Bone marrow aspirate smear; 250×250; Pappenheim-stained: 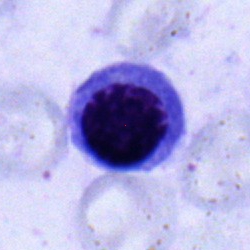

Morphological class — nucleated red cell.